Brightfield microscopy, 40× oil immersion · bone marrow aspirate smear:
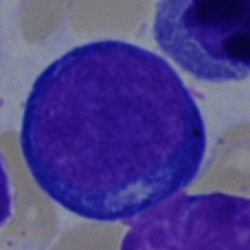

Impression → proerythroblast.